Bone marrow smear: 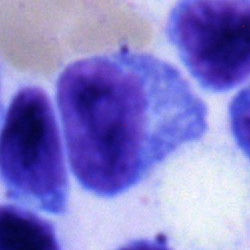Classification: lymphocyte.